Bone marrow smear: 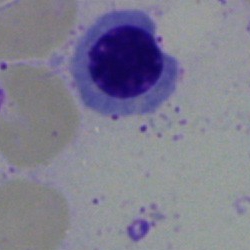

Morphology consistent with an erythroblast.